Bone marrow aspirate smear
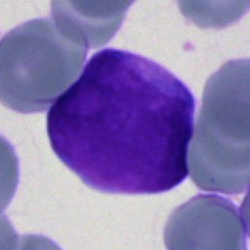 The cell shown is a blast.